40× oil immersion · bone marrow smear — 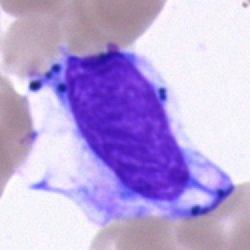
An unidentifiable cell.